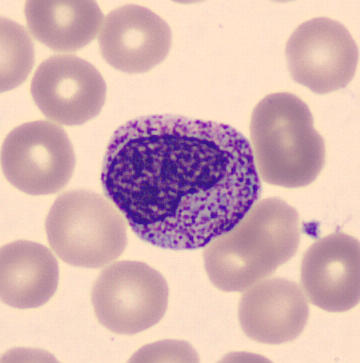
Image: Peripheral blood film.

Morphology → metamyelocyte.